Bone marrow smear.
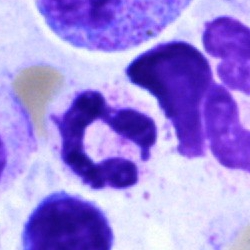

Q: What cell is this?
A: A neutrophil (segmented).